250 by 250 pixels; bone marrow smear
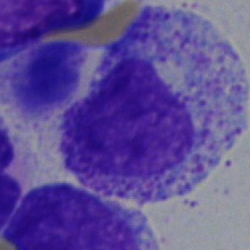

Myelocyte.